Peripheral blood smear
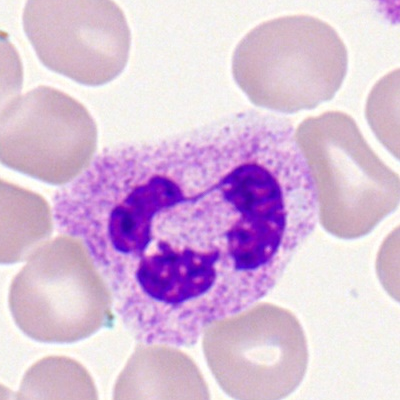
This is a segmented neutrophil.